Peripheral blood film
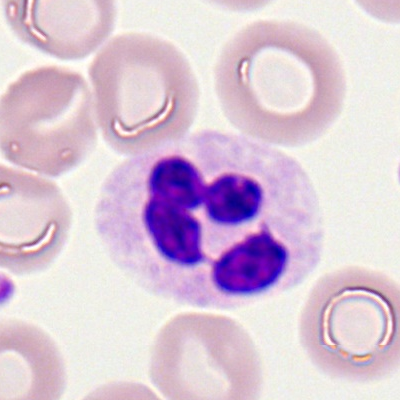The cell shown is a segmented neutrophil.